250×250 px; bone marrow aspirate smear; single-cell crop
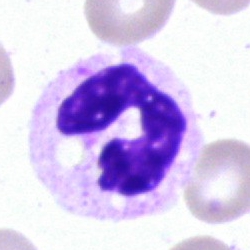Morphology → neutrophil (segmented).